Bone marrow aspirate smear
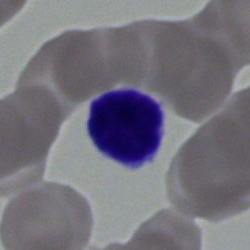 Specimen: bone marrow smear.
Classification: lymphocyte.
Lineage: lymphoid.